Bone marrow smear.
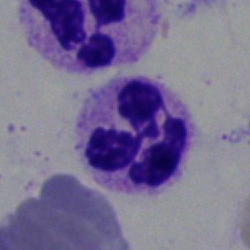

Morphological class = neutrophil (segmented).